250×250 px; bone marrow aspirate smear — 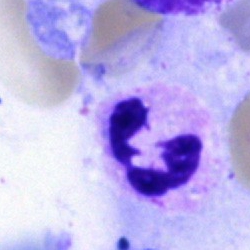

Morphology — segmented neutrophil.